Bone marrow aspirate smear: 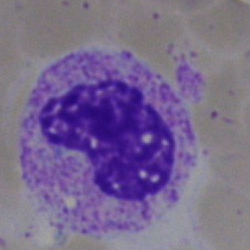 Cell: band neutrophil.